Single-cell crop. Bone marrow aspirate smear. 40× oil immersion — 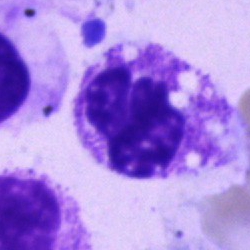

A neutrophil (segmented).